Bone marrow smear
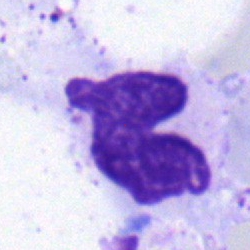Showing a band neutrophil.